Bone marrow aspirate smear. Cropped around one cell — 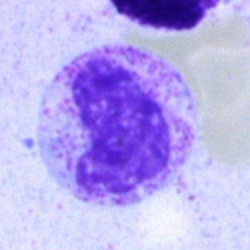Metamyelocyte.